Bone marrow smear; 40× oil immersion — 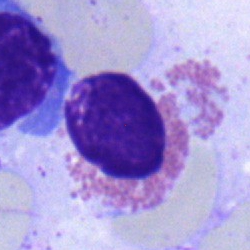The cell shown is an eosinophil.